Bone marrow aspirate smear. 250×250
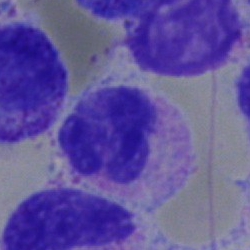

Morphology consistent with a neutrophil (segmented).